Bone marrow aspirate smear
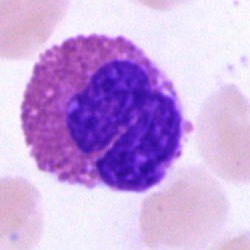Morphology — eosinophilic granulocyte.